Bone marrow aspirate smear
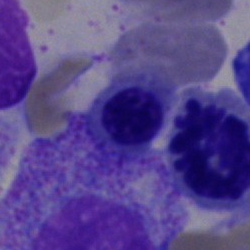Classification = nucleated red blood cell.